Bone marrow smear; 40× objective, oil immersion:
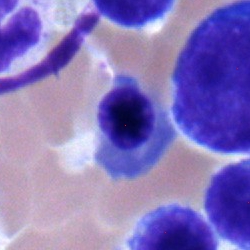

Morphology consistent with a nucleated red cell.